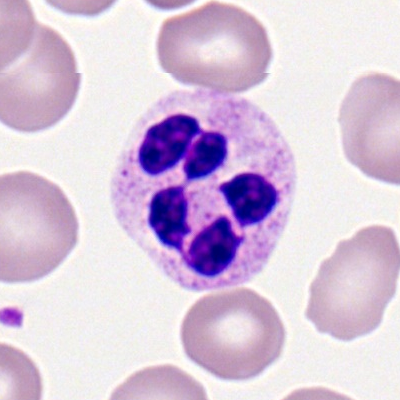Morphology consistent with a neutrophil (segmented).